Bone marrow aspirate smear
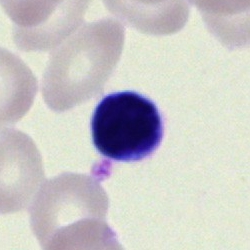
Specimen: bone marrow aspirate smear.
Classification: lymphocyte.